May-Grünwald-Giemsa/Pappenheim stain; image size 250×250; bone marrow smear: 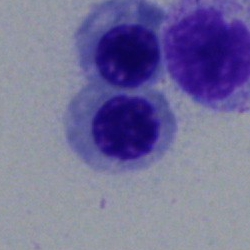The cell is normoblast.